Image size 250×250. Bone marrow smear — 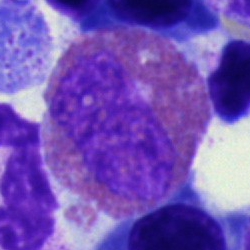 Eosinophilic granulocyte.